Bone marrow smear; May-Grünwald-Giemsa/Pappenheim stain: 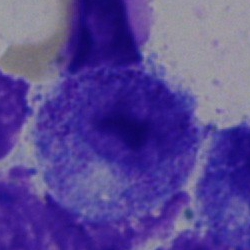 A progranulocyte.